Brightfield, 40× oil-immersion objective. Bone marrow smear — 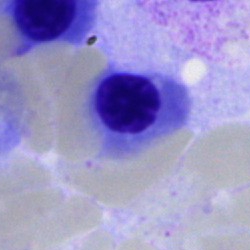 Specimen: bone marrow aspirate smear.
Cell: nucleated red cell.
Lineage: erythroid.